40× oil immersion · bone marrow smear:
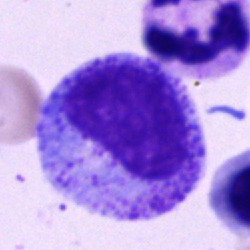Classification = promyelocyte.